Peripheral blood smear:
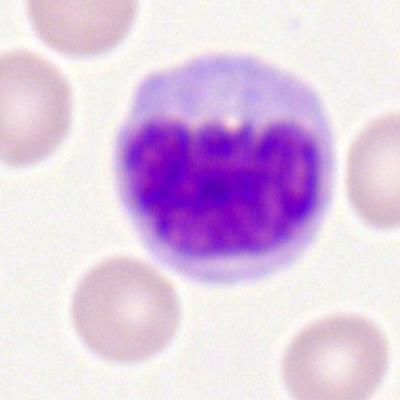 Q: Identify the cell.
A: Monocyte.